Bone marrow aspirate smear — 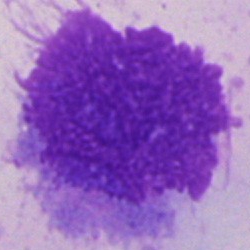An artefact.